MGG-stained. Bone marrow smear
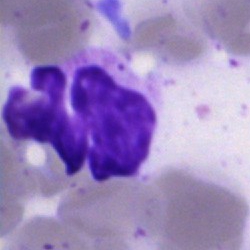

Q: What is shown here?
A: An artefact.